250 by 250 pixels. Bone marrow aspirate smear
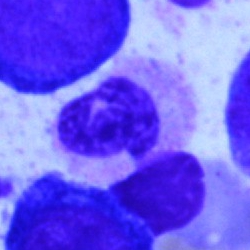This is a polymorphonuclear neutrophil.